Brightfield, 40× oil-immersion objective; bone marrow aspirate smear — 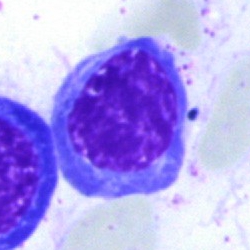 The morphological class is erythroblast.